Bone marrow aspirate smear.
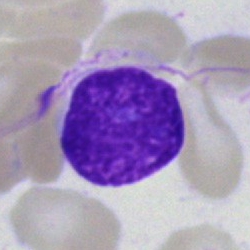Classification = artifact.